Bone marrow smear.
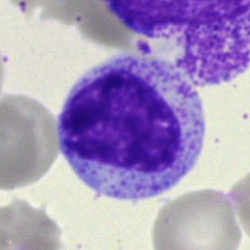
{"cell_type": "myelocyte"}